Bone marrow smear: 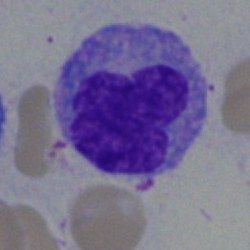

Morphology consistent with a monocyte.